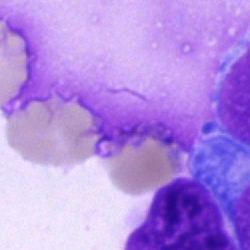
{"cell_type": "artifact"}